Bone marrow aspirate smear: 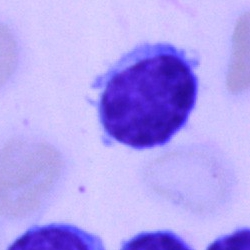Q: Identify the cell.
A: This is a lymphocyte.